Bone marrow smear; May-Grünwald-Giemsa stain:
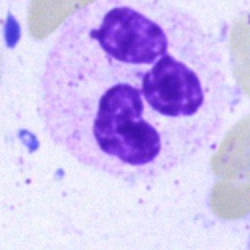 Cell — segmented neutrophil.